Bone marrow aspirate smear; 250×250 px:
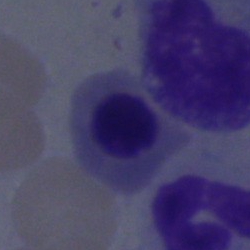
Morphology — nucleated red cell.